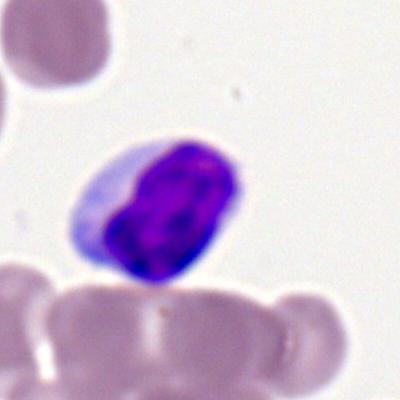Q: Which cell type is shown here?
A: Lymphocyte.